Bone marrow smear: 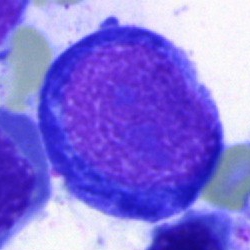
The cell shown is a normoblast.